40× oil immersion · field centered on one cell · bone marrow smear.
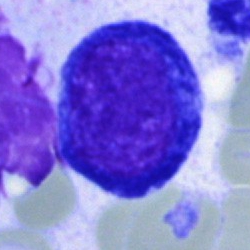Morphology consistent with a pronormoblast.